May-Grünwald-Giemsa/Pappenheim stain; bone marrow aspirate smear
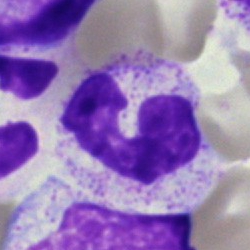Q: What cell is this?
A: A band-form neutrophil.